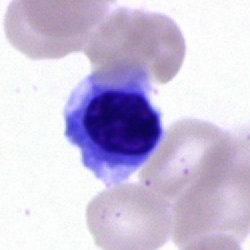
Nucleated red blood cell.